Bone marrow smear — 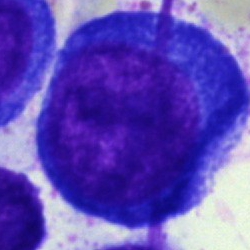 Morphology consistent with a pronormoblast.